MGG-stained; bone marrow aspirate smear; brightfield microscopy, 40× oil immersion — 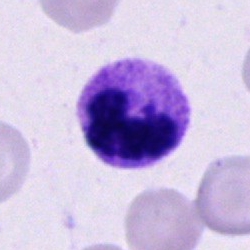

Specimen: bone marrow aspirate smear.
Morphological class: polymorphonuclear neutrophil.